Bone marrow aspirate smear · 40× objective, oil immersion
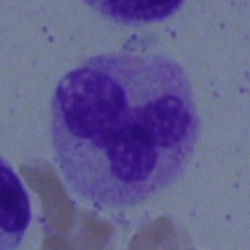Classification — band neutrophil.